400 by 400 pixels. Peripheral blood film: 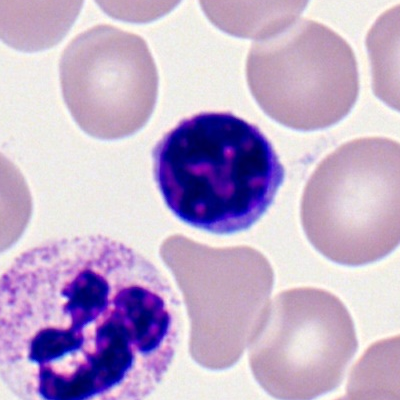 The cell shown is a lymphocyte.